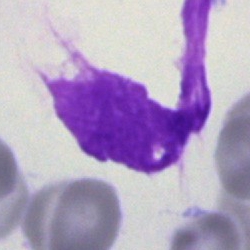
Cell type: artefact.